Bone marrow smear.
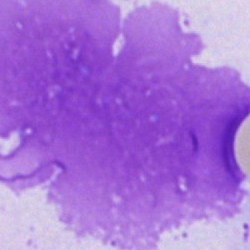
The cell shown is an artefact.